Bone marrow smear: 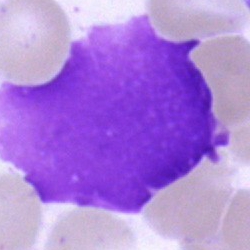Showing an artifact.